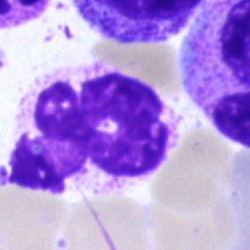 The classification is artifact.